Bone marrow aspirate smear
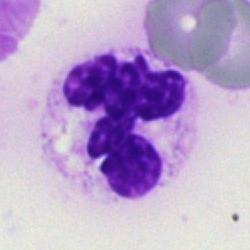

Classification: segmented neutrophil.